Bone marrow smear; cell of interest centered in the field; Pappenheim-stained
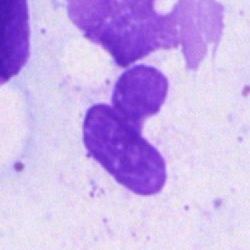 Specimen: bone marrow smear.
Classification: artefact.